100× oil immersion, 14.14 px/µm; field centered on one cell; peripheral blood smear:
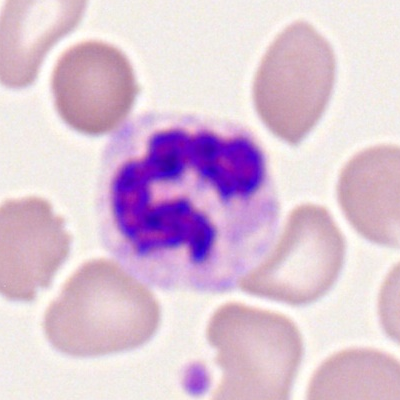 Polymorphonuclear neutrophil.